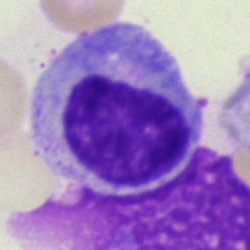
Impression → lymphocyte.